Pappenheim-stained. Bone marrow smear — 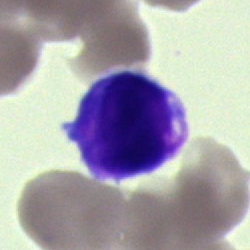

Cell at the center identified as a lymphocyte.